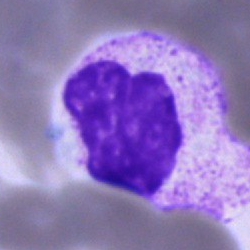 The cell shown is a polymorphonuclear neutrophil.